Bone marrow smear. 250 by 250 pixels:
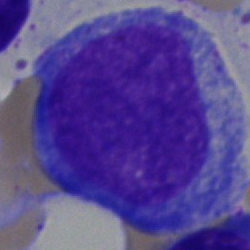 Promyelocyte.